MGG-stained. Bone marrow aspirate smear. 40× oil immersion: 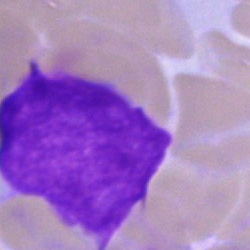Specimen: bone marrow aspirate smear.
Cell type: artefact.